Bone marrow smear:
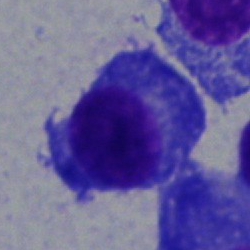

Specimen: bone marrow aspirate smear.
Cell: plasmacyte.